Peripheral blood smear:
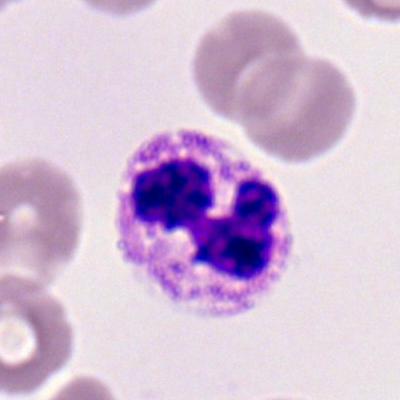Cell at the center identified as a polymorphonuclear neutrophil.